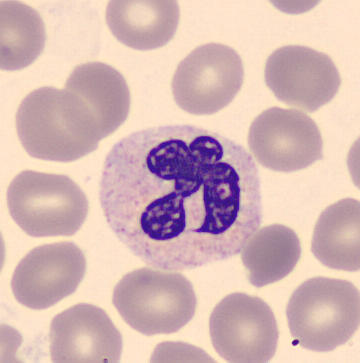

A neutrophil (segmented).
Preparation: Peripheral blood smear.